Bone marrow aspirate smear:
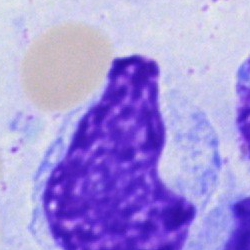 Classification: artifact.